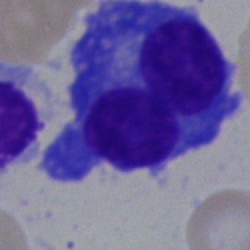Specimen: bone marrow aspirate smear.
Classification: plasma cell.
Lineage: lymphoid.